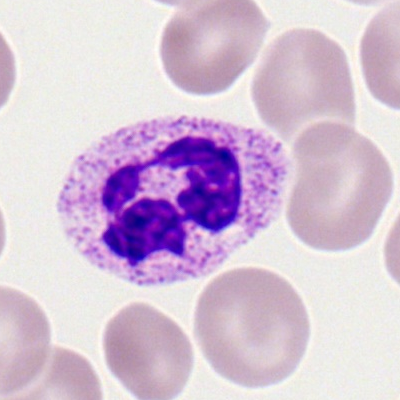
A segmented neutrophil on a peripheral blood smear.